Bone marrow aspirate smear
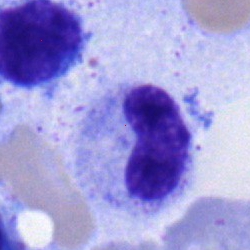
Morphology — stab cell.